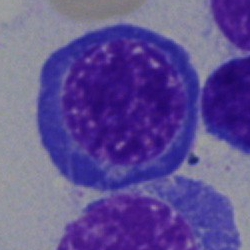A nucleated red cell on a bone marrow smear.